Bone marrow aspirate smear. May-Grünwald-Giemsa/Pappenheim stain: 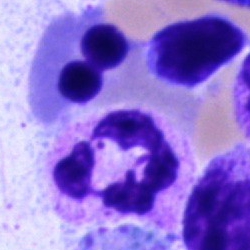

Classification — neutrophil (segmented).